Bone marrow smear: 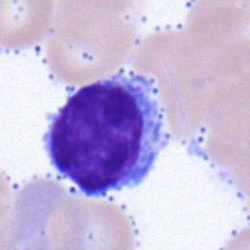

Q: Identify the cell.
A: It is a lymphocyte.